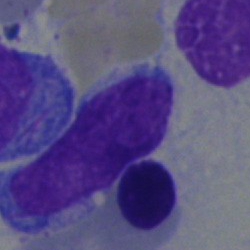

Impression — blast.